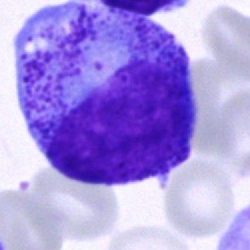
A promyelocyte on a bone marrow smear.